Peripheral blood film · single-cell crop:
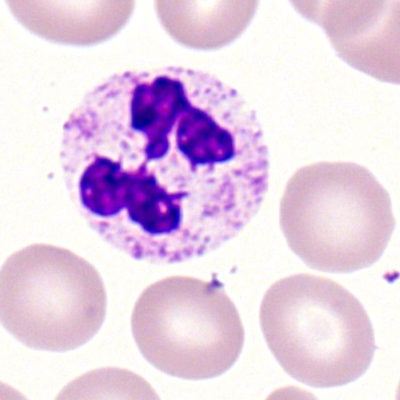

The cell shown is a segmented neutrophil.